Bone marrow aspirate smear:
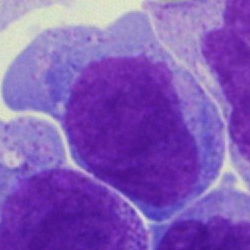Cell at the center identified as a blast.